Bone marrow smear:
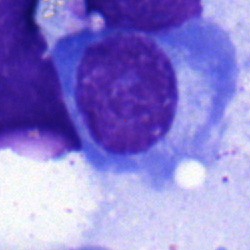Plasmacyte.